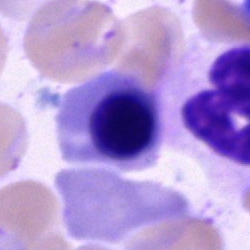
Showing an erythroblast.